Bone marrow aspirate smear:
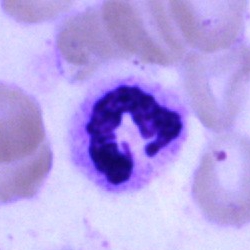Q: What is the morphological classification of this cell?
A: It is a segmented neutrophil.